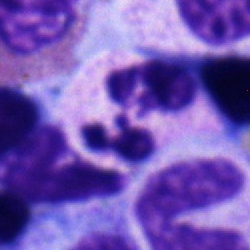

{"cell_type": "polymorphonuclear neutrophil", "lineage": "myeloid"}